Bone marrow smear; single-cell crop; 250×250
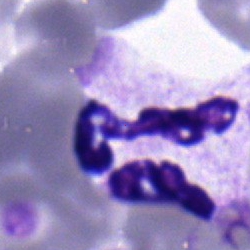Specimen: bone marrow smear.
Morphological class: polymorphonuclear neutrophil.